Bone marrow aspirate smear: 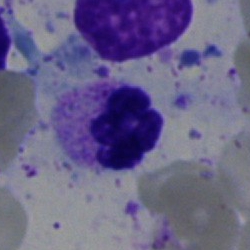
Q: What is the morphological classification of this cell?
A: A neutrophil (segmented).